Bone marrow aspirate smear: 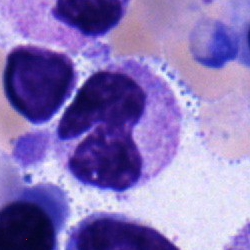
Specimen: bone marrow smear.
Morphological class: stab cell.
Lineage: myeloid.